Peripheral blood film
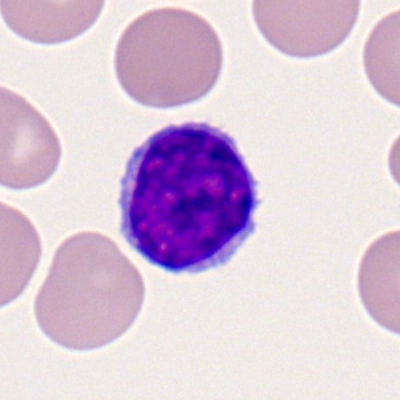

This is a lymphocyte.